Bone marrow smear.
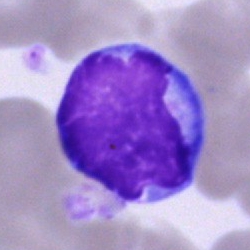Cell: lymphocyte.